Bone marrow smear
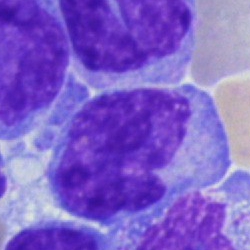

Cell type = monocyte.